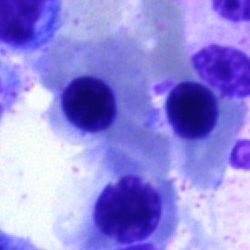 The morphological class is nucleated red cell.